Bone marrow smear; 250×250 — 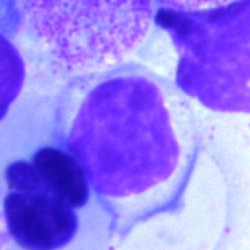{"cell_type": "lymphocyte", "lineage": "lymphoid"}